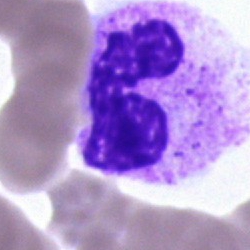
Specimen: bone marrow smear.
Cell type: segmented neutrophil.